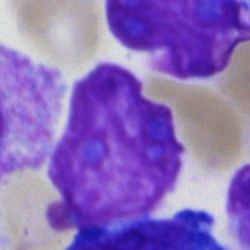
A myelocyte on a bone marrow smear.